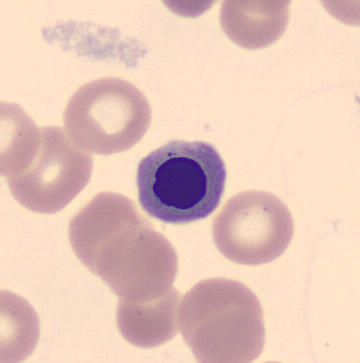
Specimen: peripheral blood smear.
Cell type: nucleated red blood cell.
Lineage: erythroid.